250×250 px; bone marrow smear: 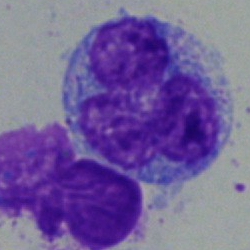 A monocyte.